Cell of interest centered in the field · 250×250 · bone marrow aspirate smear:
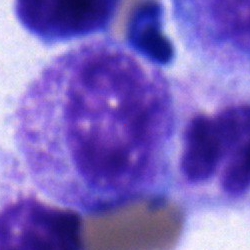 The cell shown is a metamyelocyte.